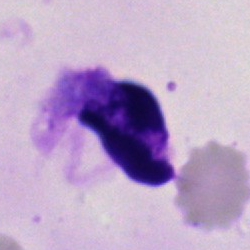 An artifact on a bone marrow smear.